Bone marrow aspirate smear:
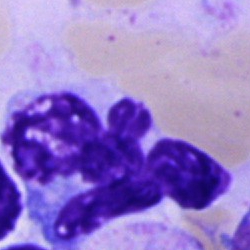
Unidentifiable cell.